Field centered on one cell; bone marrow smear
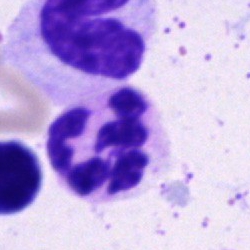
Q: What cell is this?
A: A neutrophil (segmented).